Peripheral blood smear · MGG stain.
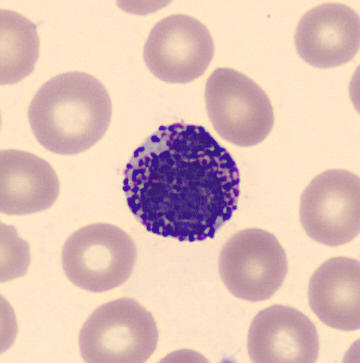

Q: Identify the cell.
A: It is a basophil.